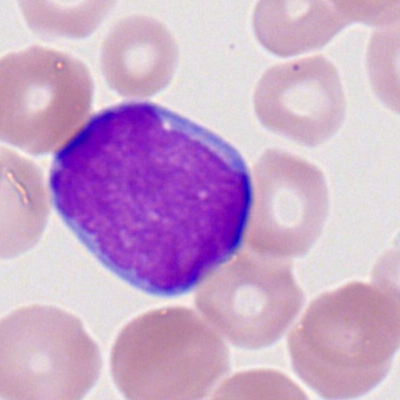

Impression → myeloblast.